Bone marrow smear.
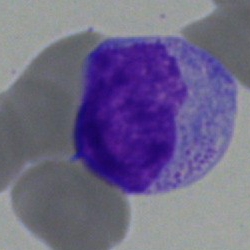

The classification is monocyte.